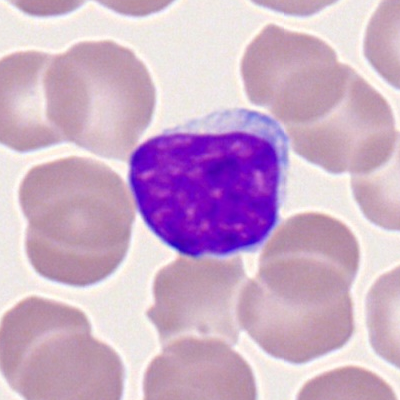Cell = typical lymphocyte.